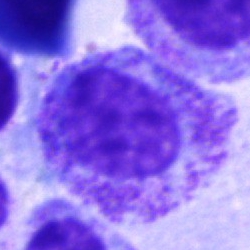This is a promyelocyte.